Bone marrow smear:
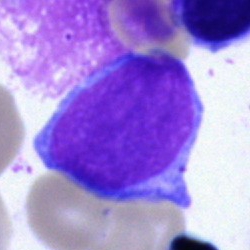Morphology consistent with a blast cell.